Bone marrow aspirate smear; MGG-stained
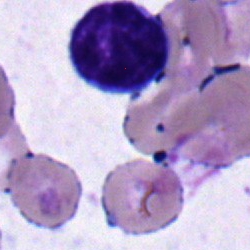
Showing a lymphocyte.